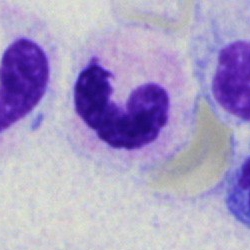
{"cell_type": "neutrophil (segmented)"}